Bone marrow aspirate smear.
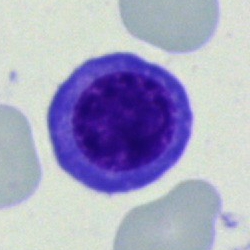
Cell at the center identified as a normoblast.